Brightfield, 40× oil-immersion objective; image size 250×250; bone marrow aspirate smear:
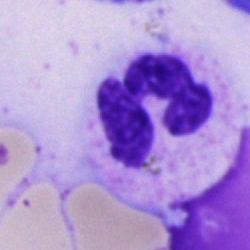
{"cell_type": "segmented neutrophil"}